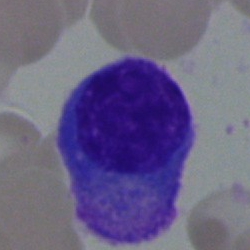Bone marrow aspirate smear, cell at the center — plasma cell.